Bone marrow aspirate smear.
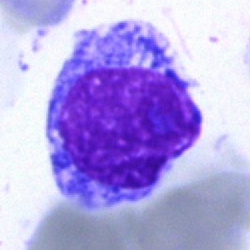
Specimen: bone marrow smear.
Morphological class: promyelocyte.